MGG-stained. Bone marrow aspirate smear: 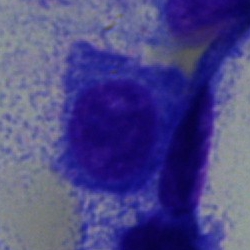

Classification — plasmacyte.